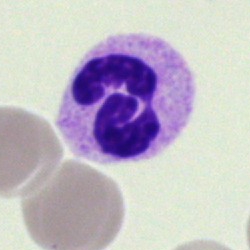 Specimen: bone marrow smear.
Cell type: neutrophil (segmented).
Lineage: myeloid.